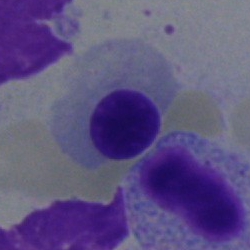 A nucleated red blood cell on a bone marrow smear.